Bone marrow aspirate smear
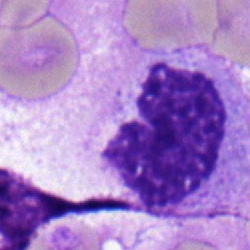

Specimen: bone marrow smear.
Cell type: stab cell.